250×250 px; bone marrow aspirate smear: 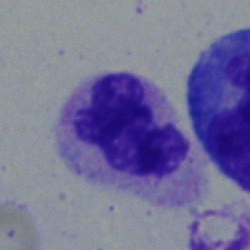

{"cell_type": "polymorphonuclear neutrophil"}